Cropped around one cell; peripheral blood film:
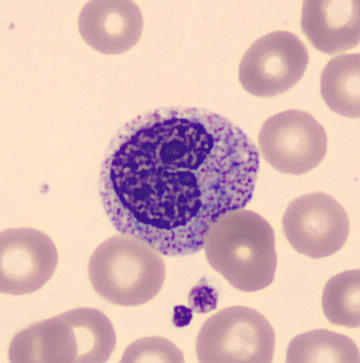
Specimen: peripheral blood film.
Morphological class: metamyelocyte.